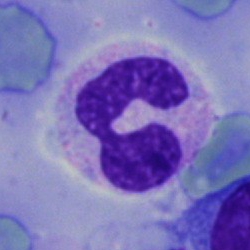
The classification is polymorphonuclear neutrophil.